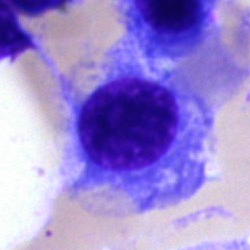 Specimen: bone marrow aspirate smear.
Cell type: nucleated red blood cell.
Lineage: erythroid.